Bone marrow aspirate smear; image size 250×250 — 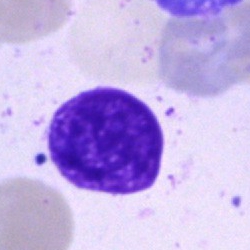

Q: What is shown here?
A: It is an artifact.